Bone marrow smear
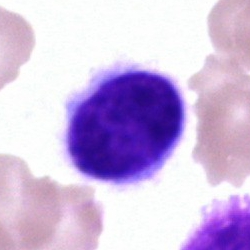
Impression — lymphocyte.